Bone marrow smear:
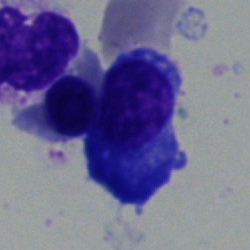 A plasma cell.